Peripheral blood smear
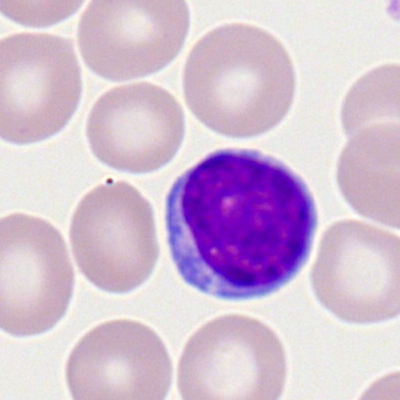 Morphology consistent with a typical lymphocyte.